Bone marrow aspirate smear:
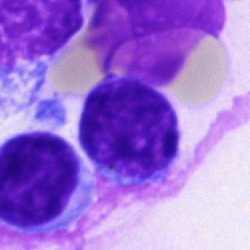
The cell shown is a lymphocyte.